Bone marrow smear; cropped around one cell; 40× objective, oil immersion:
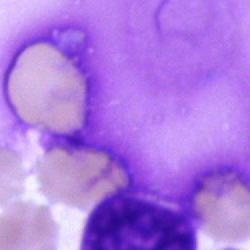 Specimen: bone marrow aspirate smear.
Classification: artefact.